Bone marrow smear · May-Grünwald-Giemsa stain — 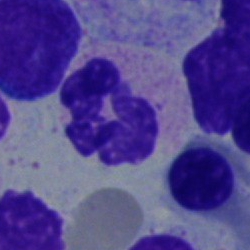

Morphology consistent with a polymorphonuclear neutrophil.